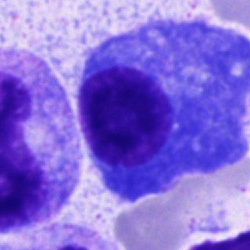
{"cell_type": "plasma cell"}